Bone marrow smear. MGG-stained:
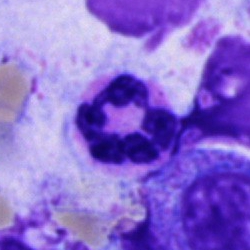 Q: Which cell type is shown here?
A: A neutrophil (segmented).